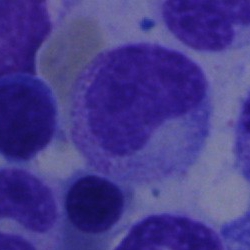
Cell = metamyelocyte.